Bone marrow aspirate smear · brightfield, 40× oil-immersion objective.
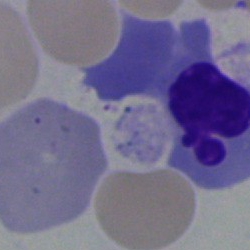

This is a nucleated red blood cell.